Bone marrow smear · 250×250 px · MGG-stained
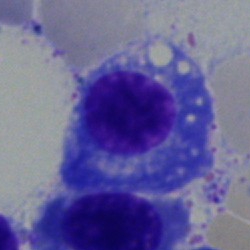Showing a plasma cell.